40× objective, oil immersion · single-cell crop · bone marrow aspirate smear
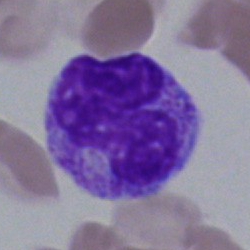A band-form neutrophil.